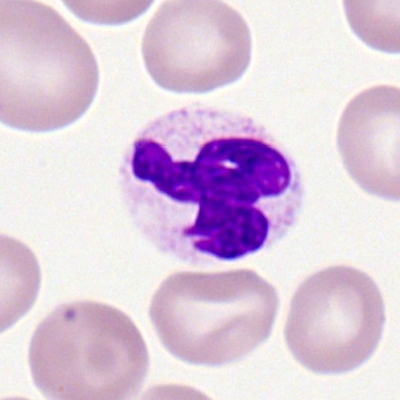
A segmented neutrophil.